Bone marrow smear
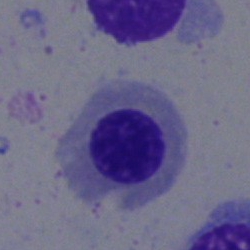

The cell type is erythroblast.